Brightfield microscopy, 40× oil immersion · bone marrow smear — 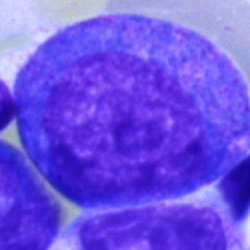Cell at the center identified as a promyelocyte.